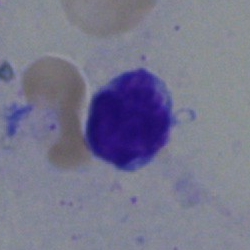Showing a lymphocyte.